Bone marrow aspirate smear
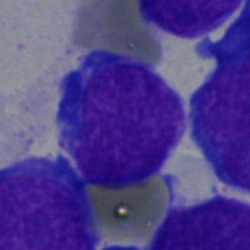

Showing a blast.